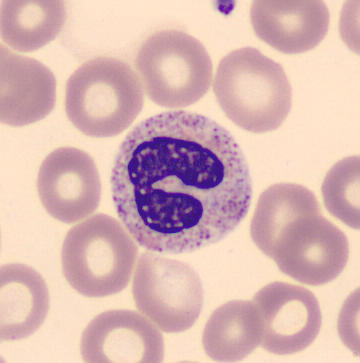 Peripheral blood smear. 360×363 px. Field centered on one cell. Band neutrophil.